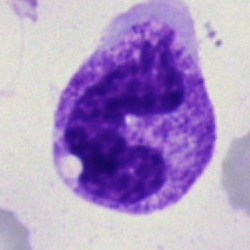Showing a stab cell.